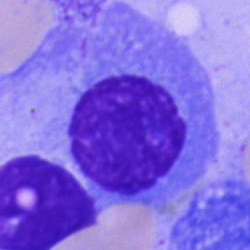
Specimen: bone marrow smear.
Cell type: plasmacyte.